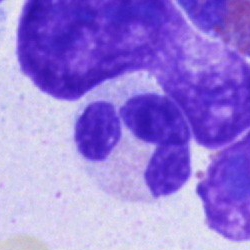

Bone marrow aspirate smear, cell at the center — polymorphonuclear neutrophil.